250×250 px. Field centered on one cell. Bone marrow aspirate smear.
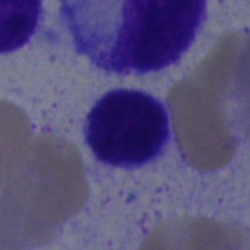A lymphocyte.